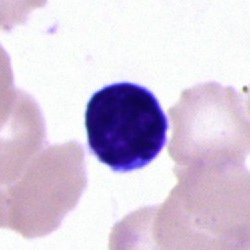Classification = lymphocyte.